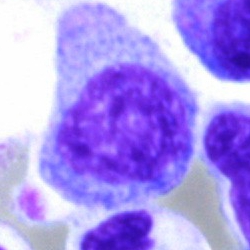

Impression → promyelocyte.